Bone marrow aspirate smear.
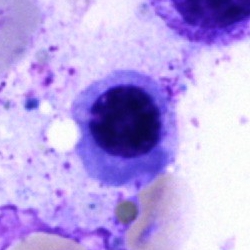This is a nucleated red cell.